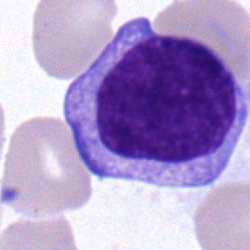A lymphocyte.